Bone marrow aspirate smear — 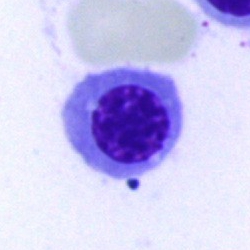 Classification = erythroblast.